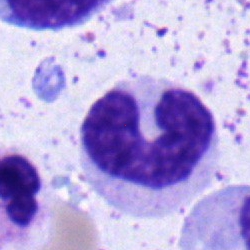
Q: What is the morphological classification of this cell?
A: It is a band-form neutrophil.